Cell of interest centered in the field; bone marrow aspirate smear: 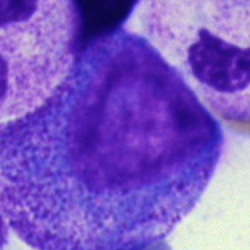
A promyelocyte.